Bone marrow smear
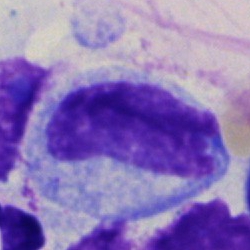
Q: Which cell type is shown here?
A: This is a metamyelocyte.